250 by 250 pixels · bone marrow aspirate smear: 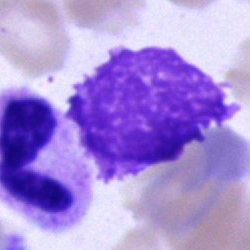Classification = artefact.